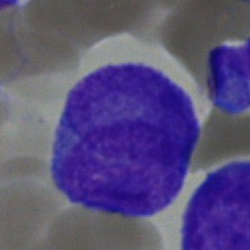Blast.